Cell of interest centered in the field · bone marrow aspirate smear · brightfield, 40× oil-immersion objective
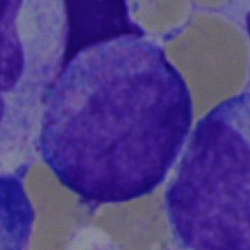 Showing a progranulocyte.